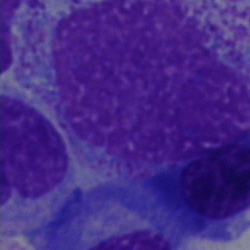
Cell type = artefact.